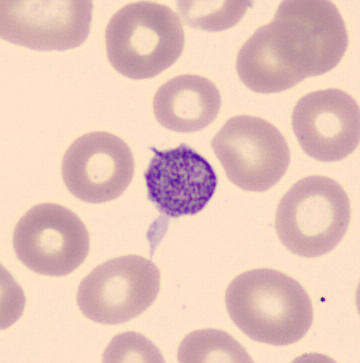 This is a thrombocyte.